Bone marrow smear.
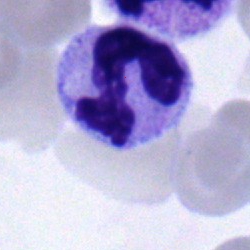
Morphology consistent with a neutrophil (segmented).